Cell of interest centered in the field; bone marrow smear:
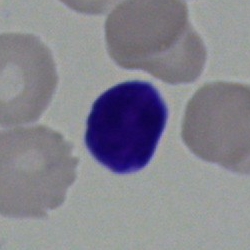
The cell type is lymphocyte.